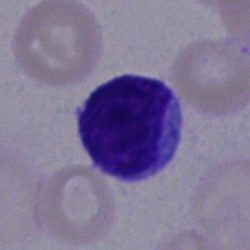

Cell type — lymphocyte.